Single-cell crop · bone marrow aspirate smear · MGG-stained
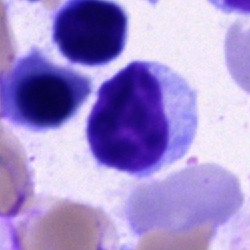Q: What type of cell is this?
A: A lymphocyte.